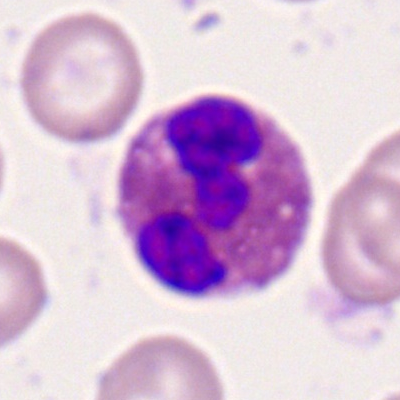
Cell type — eosinophil.